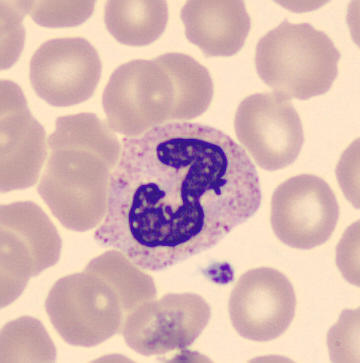Morphology consistent with a neutrophil (segmented).